Bone marrow aspirate smear.
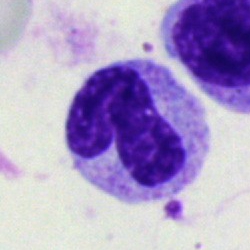 Morphological class — neutrophil (segmented).